Bone marrow smear. Brightfield microscopy, 40× oil immersion
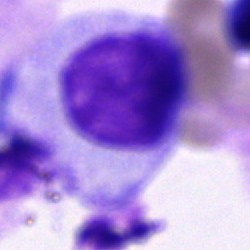
An unidentifiable cell.